Bone marrow smear; single-cell crop; 250×250: 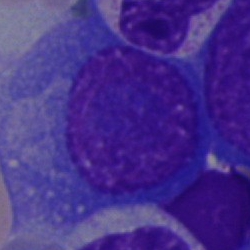 Specimen: bone marrow aspirate smear.
Cell type: plasma cell.